Bone marrow smear
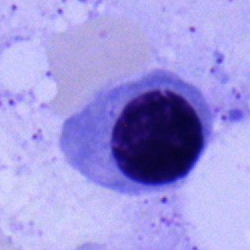

Morphology consistent with a nucleated red cell.